Bone marrow aspirate smear
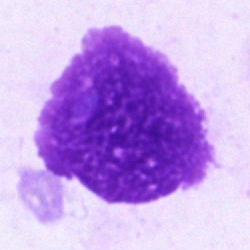
Impression — artefact.